Bone marrow smear — 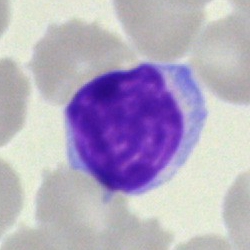

Specimen: bone marrow aspirate smear.
Cell type: lymphocyte.
Lineage: lymphoid.